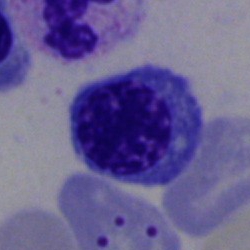
Specimen: bone marrow aspirate smear.
Morphological class: normoblast.
Lineage: erythroid.